Bone marrow aspirate smear:
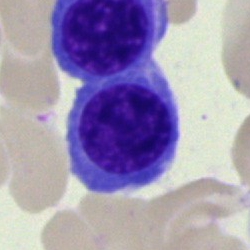An erythroblast.